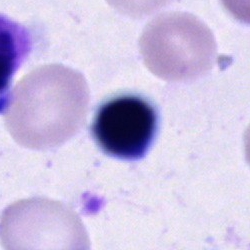
Cell — unidentifiable cell.